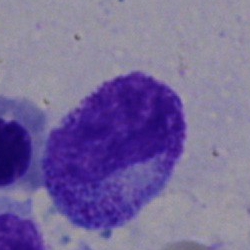Showing a myelocyte.